Bone marrow smear:
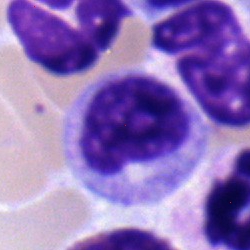
Specimen: bone marrow smear.
Cell type: metamyelocyte.
Lineage: myeloid.